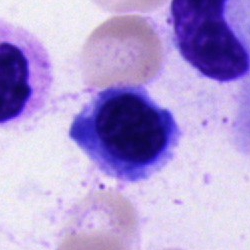 Cell = erythroblast.